Bone marrow aspirate smear. Image size 250×250. 40× objective, oil immersion — 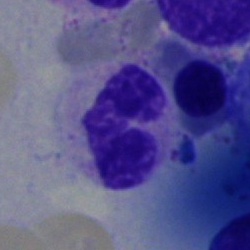Q: What cell is this?
A: It is a segmented neutrophil.